Romanowsky-stained; peripheral blood film.
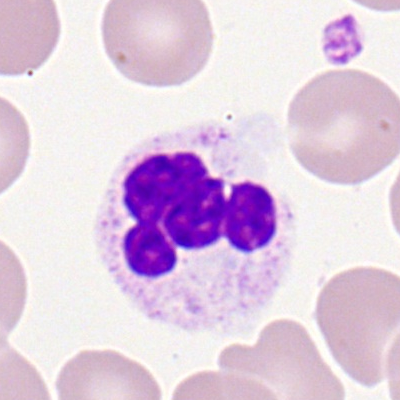
Showing a segmented neutrophil.